250×250. Bone marrow aspirate smear. Cell of interest centered in the field: 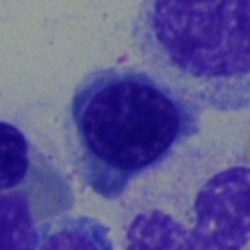

This is an erythroblast.